M8 digital microscope (Precipoint), 100× oil immersion. Cell of interest centered in the field. Peripheral blood smear: 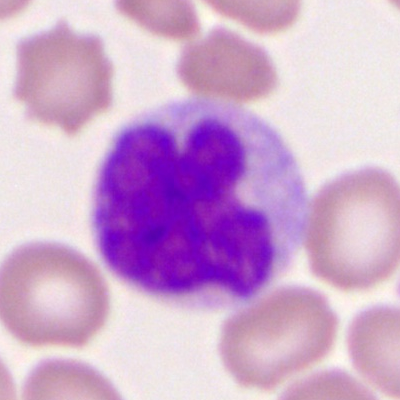
Morphology → lymphocyte.